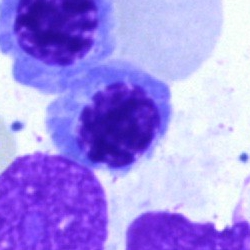The cell type is nucleated red blood cell.